Bone marrow smear; field centered on one cell.
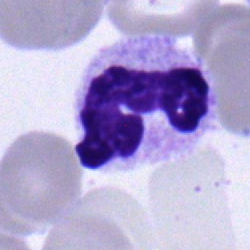The cell type is neutrophil (segmented).